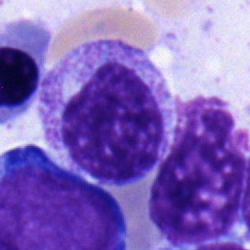
Q: What type of cell is this?
A: Myelocyte.